Bone marrow smear: 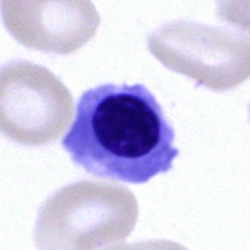 Nucleated red cell.